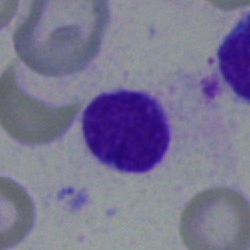

{"cell_type": "lymphocyte", "lineage": "lymphoid"}